Bone marrow aspirate smear · single-cell crop
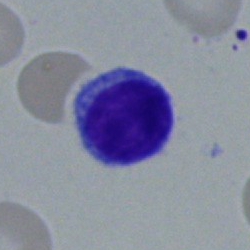 A lymphocyte.